Pappenheim-stained · bone marrow aspirate smear:
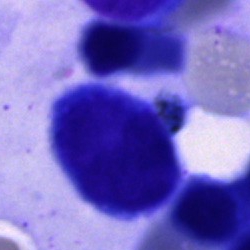 Specimen: bone marrow smear.
Classification: artifact.